Brightfield microscopy, 40× oil immersion; bone marrow aspirate smear
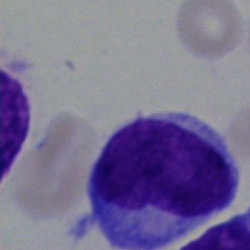This is a blast.